250×250 px · bone marrow aspirate smear — 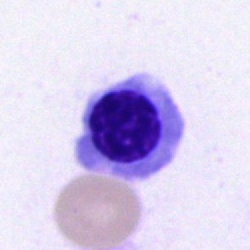

Morphological class = nucleated red cell.